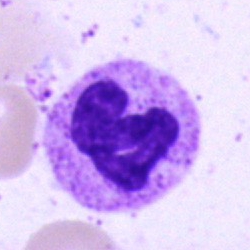

The cell is neutrophil (segmented).